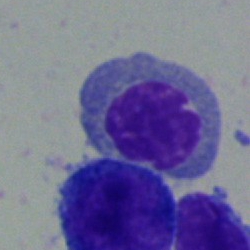Morphology — erythroblast.